Bone marrow aspirate smear.
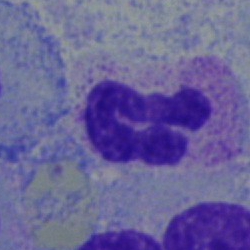 Q: What type of cell is this?
A: A neutrophil (segmented).